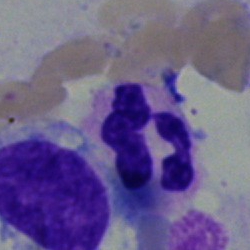Specimen: bone marrow aspirate smear.
Cell type: neutrophil (segmented).